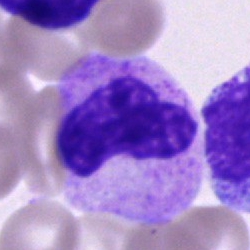Cell at the center identified as a neutrophil (segmented).